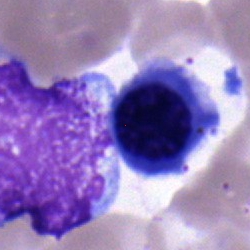

Bone marrow aspirate smear, cell at the center — nucleated red blood cell.